Bone marrow aspirate smear.
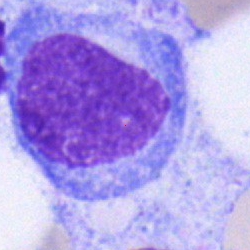

The cell type is blast cell.